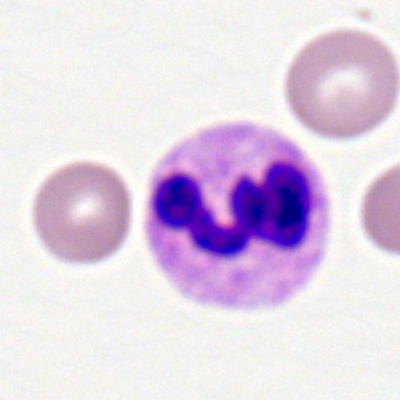
Peripheral blood film, cell at the center — segmented neutrophil.